Bone marrow aspirate smear. 40× objective, oil immersion — 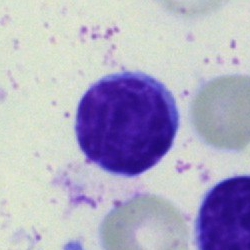
{"cell_type": "lymphocyte", "lineage": "lymphoid"}